Peripheral blood film:
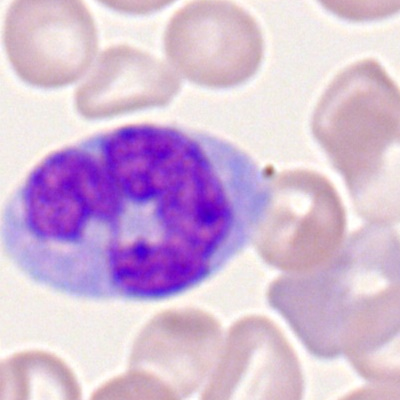
Monocyte.